Bone marrow aspirate smear. 250×250 px:
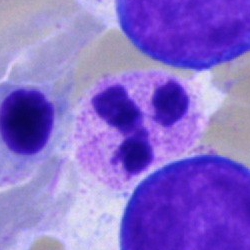 Morphology consistent with a neutrophil (segmented).